Bone marrow aspirate smear. Field centered on one cell. 40× oil immersion — 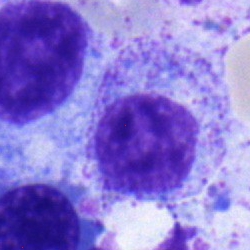 Morphological class — myelocyte.